Bone marrow aspirate smear · 40× oil immersion · 250 by 250 pixels — 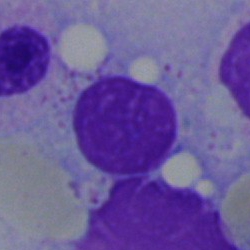

Morphological class: artefact.